Bone marrow smear
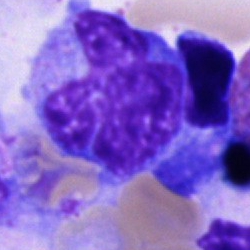 Morphology — monocyte.